Cropped around one cell. Bone marrow smear
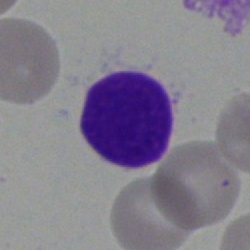
Cell — lymphocyte.